Bone marrow aspirate smear.
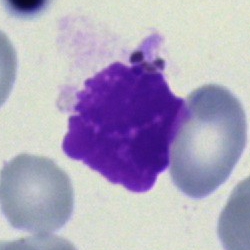

Artifact.